Bone marrow aspirate smear
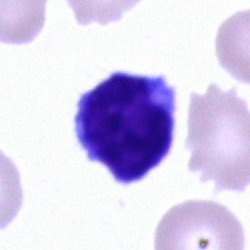

{"cell_type": "lymphocyte", "lineage": "lymphoid"}